Bone marrow aspirate smear — 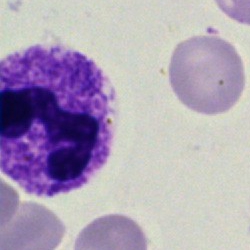Q: What type of cell is this?
A: Polymorphonuclear neutrophil.